Bone marrow aspirate smear — 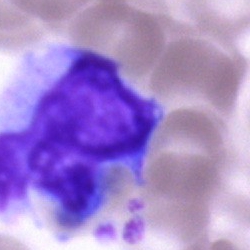Impression → monocyte.